Bone marrow aspirate smear: 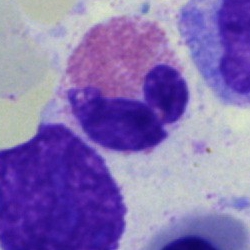

Q: What cell is this?
A: This is an eosinophilic granulocyte.